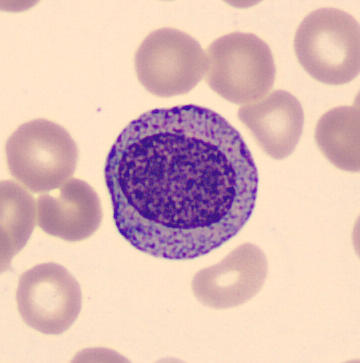

Preparation: Field centered on one cell · MGG stain · peripheral blood smear.

Cell = myelocyte.